M8 digital microscope (Precipoint), 100× oil immersion. Peripheral blood smear.
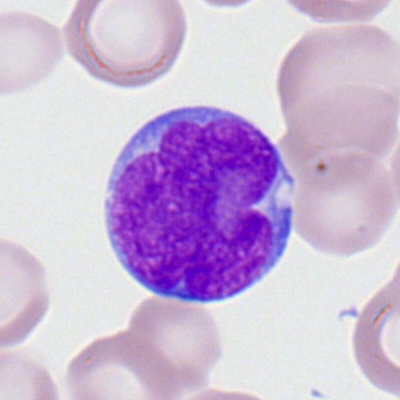Classification: myeloblast.